Bone marrow smear.
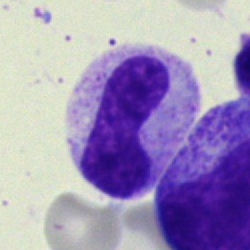 Classification — stab cell.